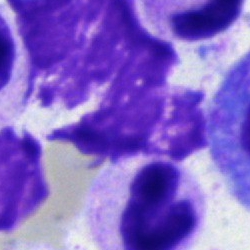Classification: artifact.